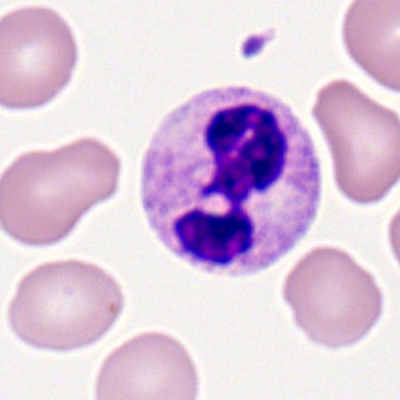

Peripheral blood film, cell at the center — neutrophil (segmented).